Single-cell crop. Bone marrow aspirate smear. May-Grünwald-Giemsa/Pappenheim stain
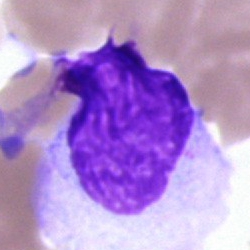
Classification: artifact.